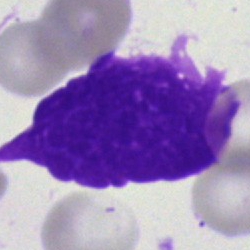Specimen: bone marrow smear.
Classification: artifact.